Field centered on one cell; peripheral blood film
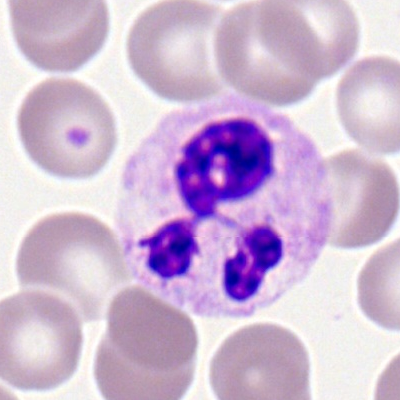

Specimen: peripheral blood film.
Cell: segmented neutrophil.
Lineage: myeloid.